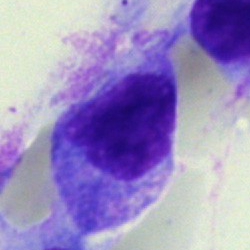Cell at the center identified as an artefact.